Bone marrow smear · field centered on one cell: 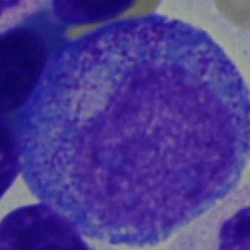

Q: What is the morphological classification of this cell?
A: It is a progranulocyte.